Peripheral blood smear — 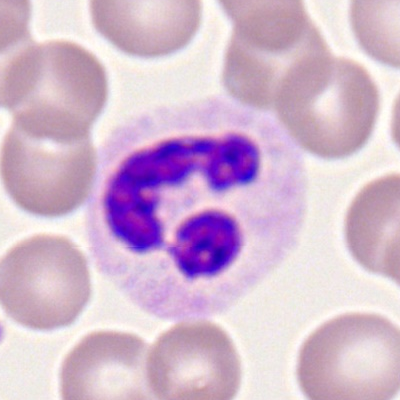

Cell = segmented neutrophil.